Peripheral blood smear:
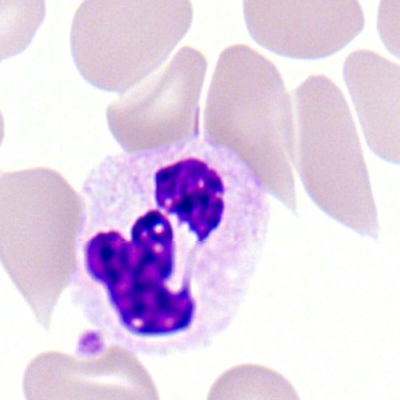Cell: segmented neutrophil.